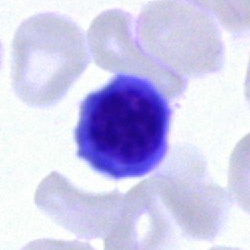
A normoblast on a bone marrow smear.